Cell of interest centered in the field; 250×250 px; bone marrow smear: 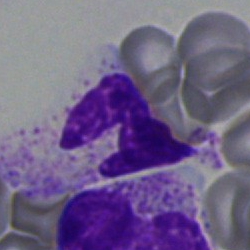

Q: Which cell type is shown here?
A: A neutrophil (segmented).